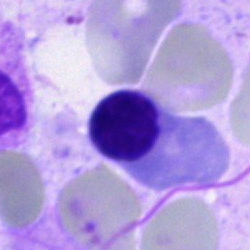Nucleated red cell.